40× oil immersion. May-Grünwald-Giemsa/Pappenheim stain. Bone marrow smear
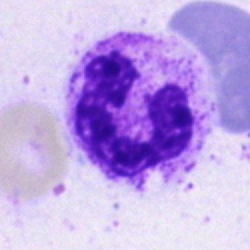 Q: What is the morphological classification of this cell?
A: This is a polymorphonuclear neutrophil.